Bone marrow aspirate smear.
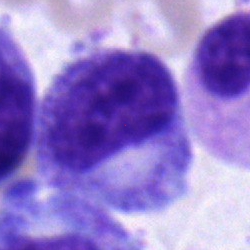
Specimen: bone marrow aspirate smear.
Morphological class: metamyelocyte.